Bone marrow aspirate smear:
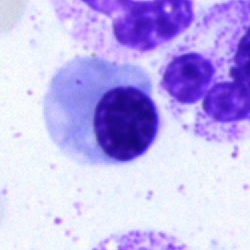
Specimen: bone marrow aspirate smear.
Classification: erythroblast.
Lineage: erythroid.